250×250 px; bone marrow aspirate smear; brightfield microscopy, 40× oil immersion — 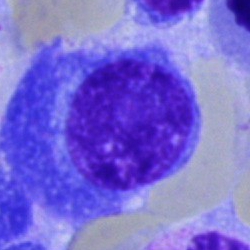 Cell: plasmacyte.